Bone marrow aspirate smear — 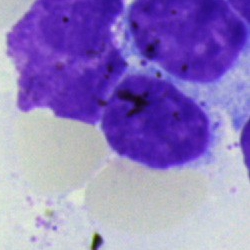
Morphology consistent with a lymphocyte.